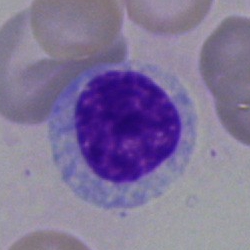
A myelocyte on a bone marrow smear.